Bone marrow aspirate smear; 250 by 250 pixels
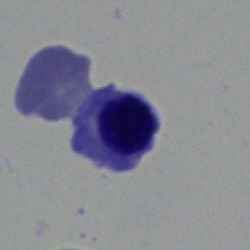

Morphology consistent with a nucleated red cell.